Bone marrow aspirate smear — 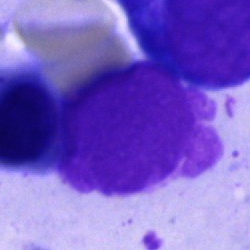
Artifact.